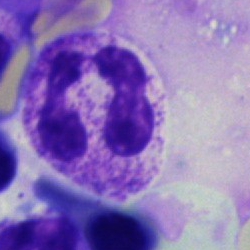 Morphological class: segmented neutrophil.